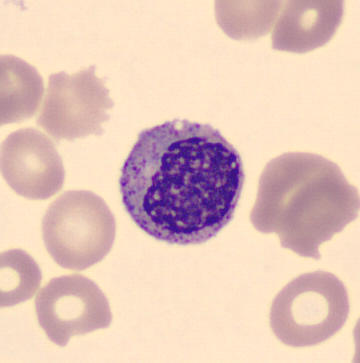Showing a myelocyte. Peripheral blood film.